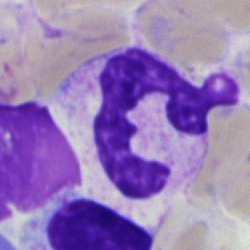A neutrophil (segmented).